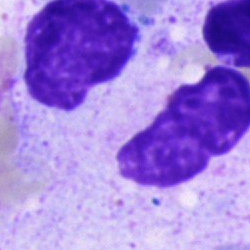

Cell at the center identified as an artefact.